40× objective, oil immersion; Pappenheim-stained; bone marrow aspirate smear — 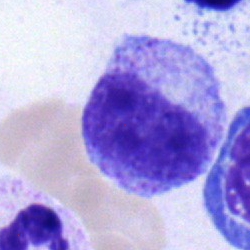 Classification: myelocyte.